Bone marrow aspirate smear · 250 by 250 pixels: 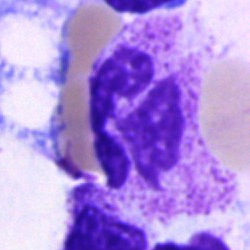

Cell — neutrophil (segmented).